Bone marrow smear:
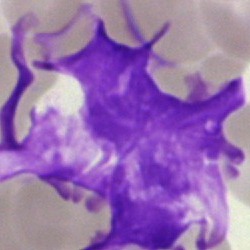

The morphological class is artefact.